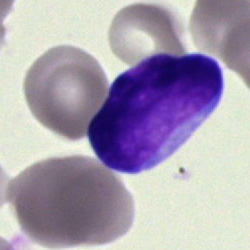
Impression — blast cell.